Bone marrow aspirate smear: 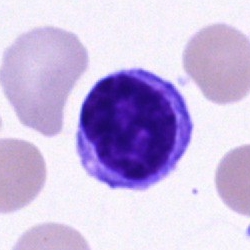The cell shown is a lymphocyte.